Bone marrow smear · May-Grünwald-Giemsa/Pappenheim stain — 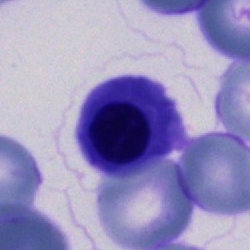The cell shown is a normoblast.